May-Grünwald-Giemsa stain · bone marrow smear: 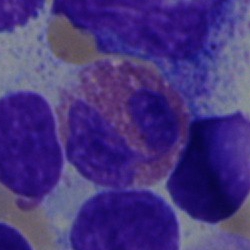
Q: What is shown here?
A: An eosinophilic granulocyte.